Peripheral blood smear — 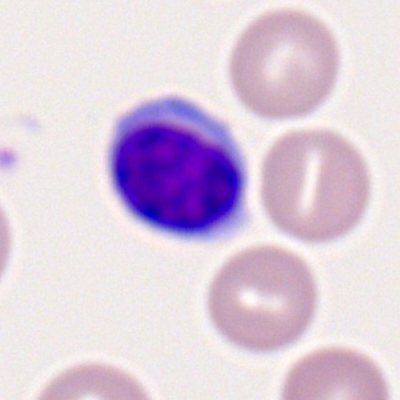

{"cell_type": "typical lymphocyte", "lineage": "lymphoid"}